Single-cell crop · bone marrow smear.
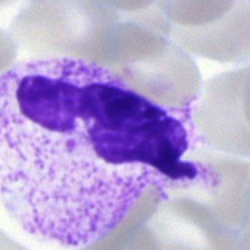
Cell type = neutrophil (segmented).